Bone marrow smear; 250 by 250 pixels.
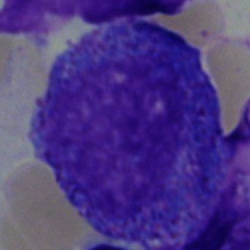Promyelocyte.